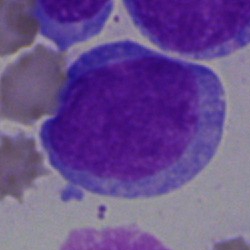
Morphological class = blast cell.